Brightfield, 40× oil-immersion objective. Image size 250×250. Bone marrow aspirate smear — 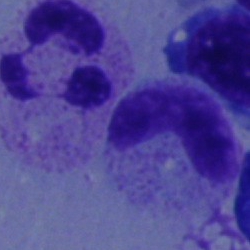

Cell type: band-form neutrophil.